May-Grünwald-Giemsa stain. 40× oil immersion. Bone marrow smear.
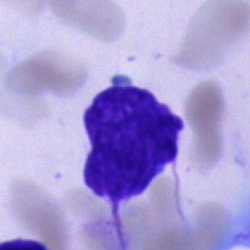
Q: What is shown here?
A: This is an artifact.